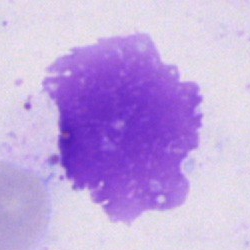Cell = artefact.